Pappenheim-stained · brightfield, 40× oil-immersion objective · bone marrow smear.
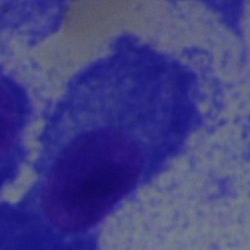
Showing a plasma cell.